Bone marrow smear. Field centered on one cell — 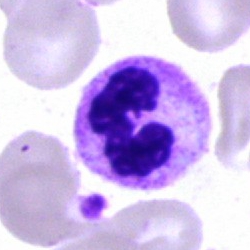
The cell shown is a segmented neutrophil.